Bone marrow smear · single-cell crop: 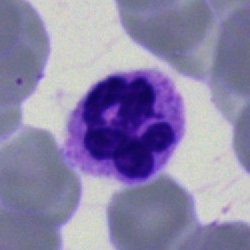 Cell: segmented neutrophil.